Bone marrow smear: 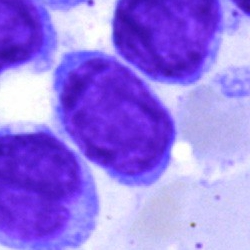

Specimen: bone marrow aspirate smear.
Classification: lymphocyte.
Lineage: lymphoid.